Bone marrow aspirate smear — 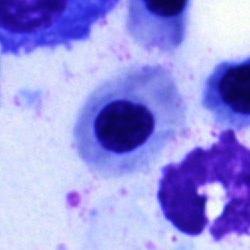 Specimen: bone marrow smear.
Cell type: nucleated red blood cell.
Lineage: erythroid.